Bone marrow smear: 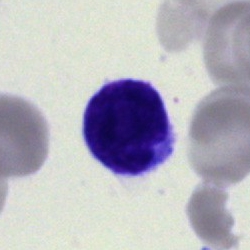Classification — blast.